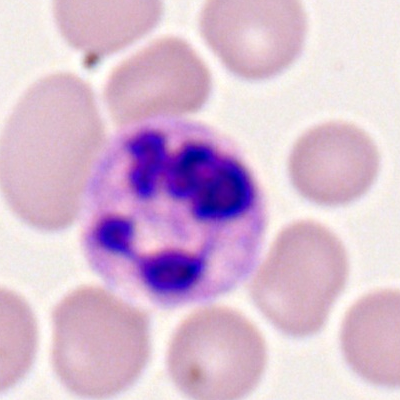{"cell_type": "segmented neutrophil", "lineage": "myeloid"}